Peripheral blood film
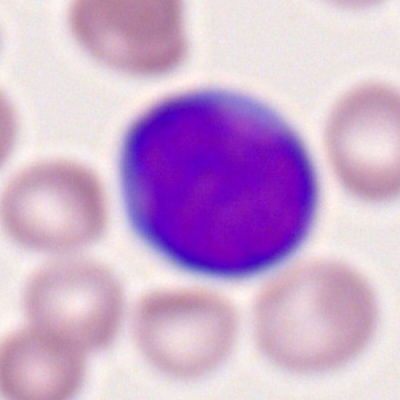

Specimen: peripheral blood film.
Morphological class: myeloblast.